Bone marrow smear · single-cell crop: 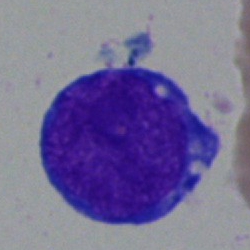

Specimen: bone marrow aspirate smear.
Classification: blast.